Single-cell crop; bone marrow smear; MGG-stained — 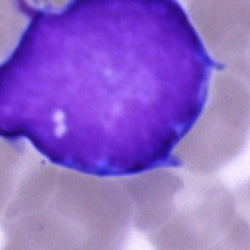 Blast cell.